Bone marrow aspirate smear. Cell of interest centered in the field.
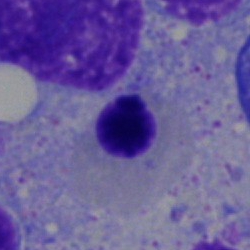 Classification = nucleated red cell.